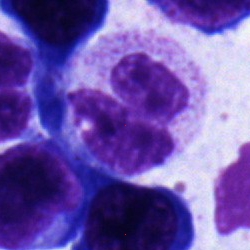

Cell — neutrophil (segmented).